May-Grünwald-Giemsa/Pappenheim stain; bone marrow smear; single-cell crop.
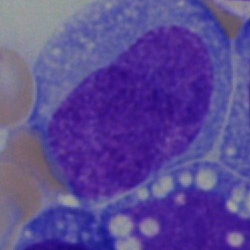
Impression → blast.